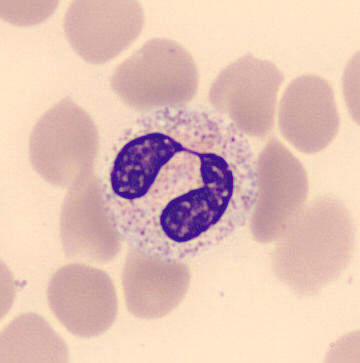Q: Which cell type is shown here?
A: It is a segmented neutrophil.